Bone marrow aspirate smear — 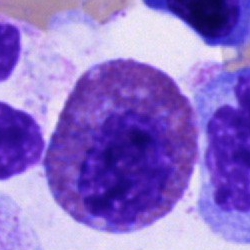

Q: What is shown here?
A: Eosinophilic granulocyte.